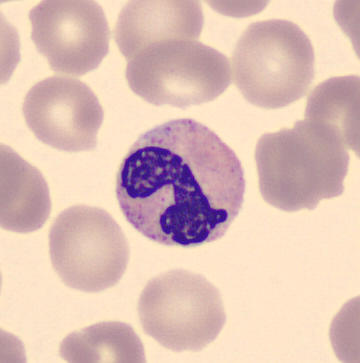
Q: What cell is this?
A: A band neutrophil.